Field centered on one cell · bone marrow aspirate smear — 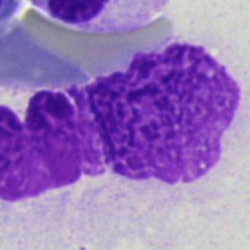This is an artefact.